Bone marrow smear; brightfield, 40× oil-immersion objective; cell of interest centered in the field.
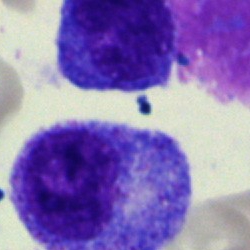 Q: What type of cell is this?
A: It is a promyelocyte.